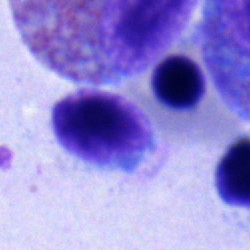The cell shown is a lymphocyte.